Bone marrow aspirate smear
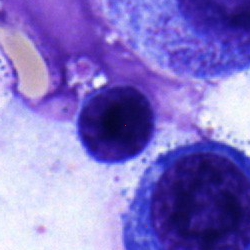The cell shown is a lymphocyte.